Bone marrow aspirate smear.
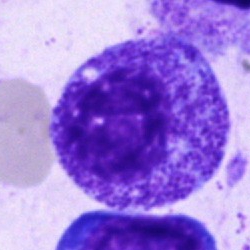

Q: What cell is this?
A: Promyelocyte.